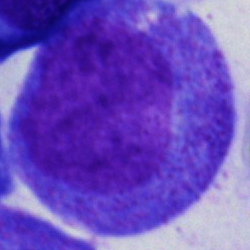
Cell: promyelocyte.